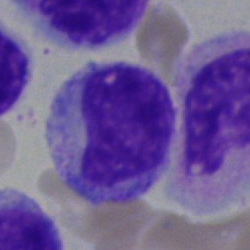 Q: What type of cell is this?
A: It is a metamyelocyte.